Bone marrow aspirate smear.
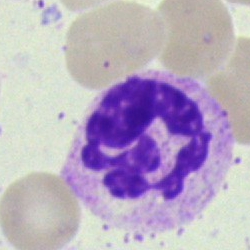
The classification is segmented neutrophil.